MGG-stained; bone marrow aspirate smear
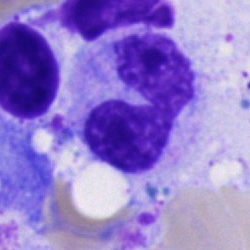
Morphology — segmented neutrophil.